100× oil immersion, 14.14 px/µm · peripheral blood smear.
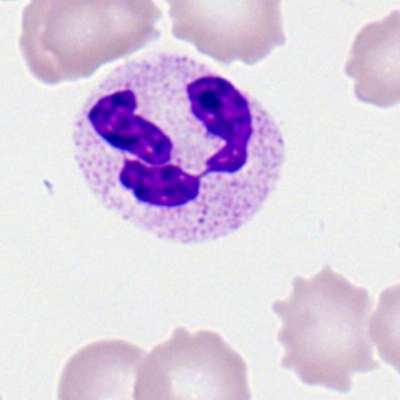
Impression → neutrophil (segmented).